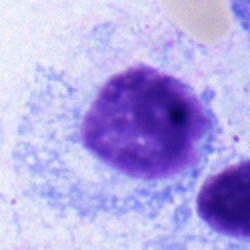
The cell shown is a lymphocyte.